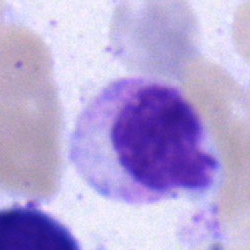

Specimen: bone marrow aspirate smear.
Cell: metamyelocyte.